Image size 250×250. Bone marrow smear. MGG-stained:
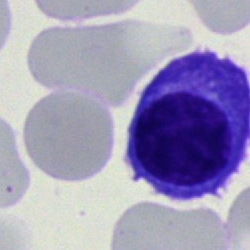

Q: What is shown here?
A: A plasma cell.